Bone marrow aspirate smear.
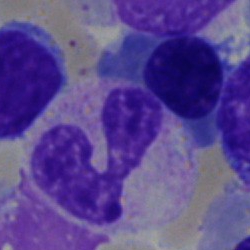This is a segmented neutrophil.